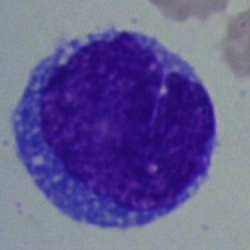
This is a blast.